Bone marrow smear:
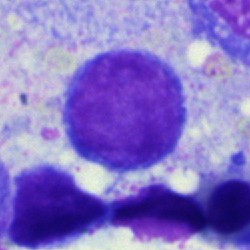Specimen: bone marrow smear.
Morphological class: blast.